Bone marrow smear.
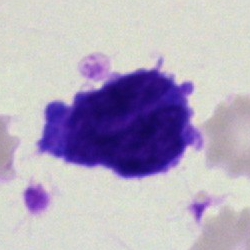

Blast cell.